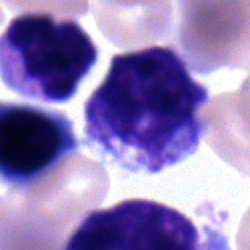
{"cell_type": "myelocyte", "lineage": "myeloid"}